Peripheral blood smear: 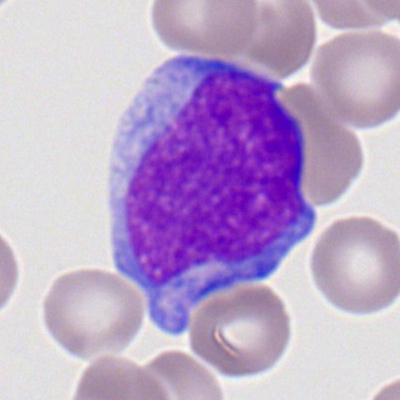The cell is myeloblast.